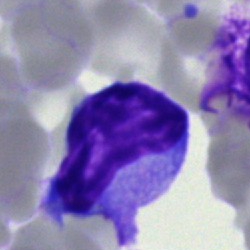Specimen: bone marrow smear.
Cell: lymphocyte.